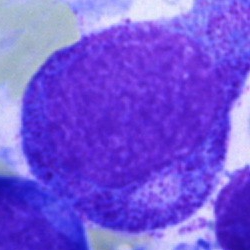 Cell type = progranulocyte.